Bone marrow aspirate smear; MGG-stained — 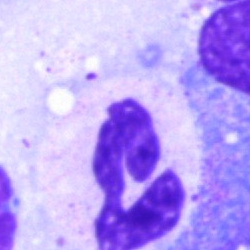
Classification: polymorphonuclear neutrophil.